Bone marrow aspirate smear.
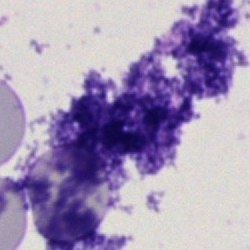
Morphology — artifact.